Bone marrow smear:
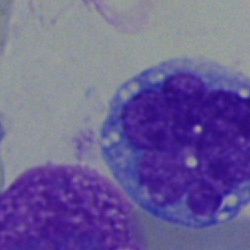Morphology — monocyte.